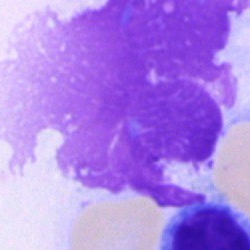{"cell_type": "artifact"}